Bone marrow smear; 40× oil immersion.
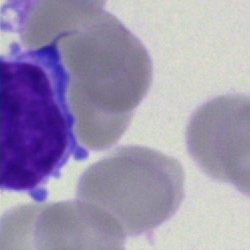 Q: What cell is this?
A: A lymphocyte.